MGG-stained; bone marrow aspirate smear; image size 250×250:
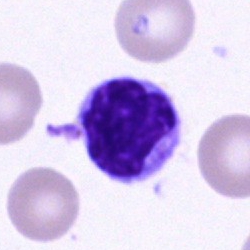 The classification is lymphocyte.